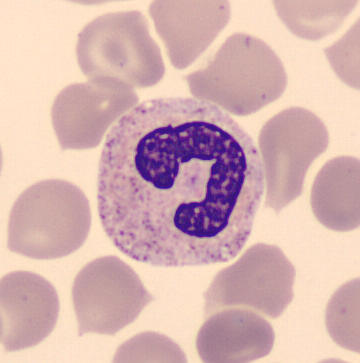{"cell_type": "neutrophil (band)"}

Preparation: MGG stain; peripheral blood film.